40× oil immersion. May-Grünwald-Giemsa/Pappenheim stain. Bone marrow smear.
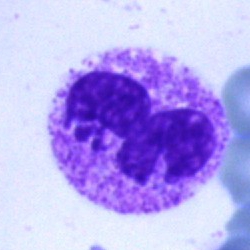

Cell at the center identified as a polymorphonuclear neutrophil.